Bone marrow smear
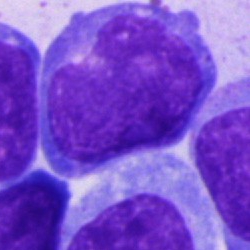
Q: What is the morphological classification of this cell?
A: It is a blast cell.